Cell of interest centered in the field. Bone marrow aspirate smear. Image size 250×250
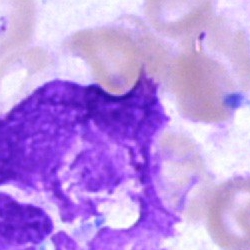 Cell at the center identified as an artefact.